Bone marrow aspirate smear:
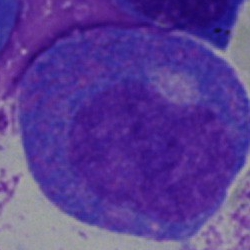Impression — progranulocyte.